Bone marrow aspirate smear. 250×250 px. Cell of interest centered in the field.
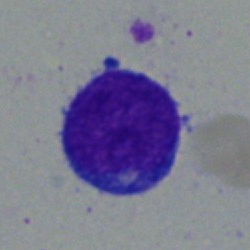 {"cell_type": "pronormoblast", "lineage": "erythroid"}